Bone marrow smear:
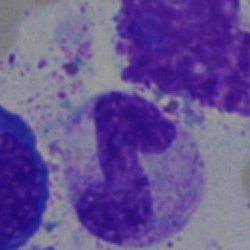Specimen: bone marrow smear.
Classification: stab cell.